Bone marrow aspirate smear.
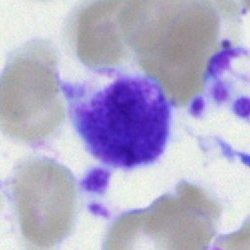

Morphology consistent with an artefact.